Bone marrow aspirate smear · field centered on one cell — 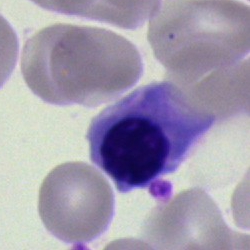The cell type is nucleated red cell.